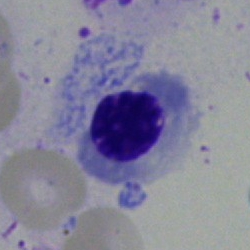Classification — erythroblast.